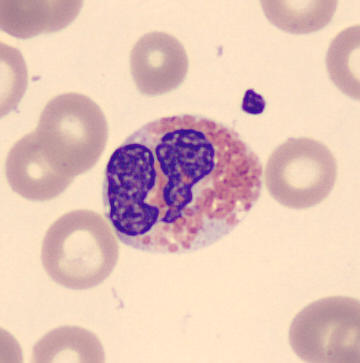
Preparation: Peripheral blood smear · cropped around one cell · CellaVision DM96.
Morphology consistent with an eosinophil.